Bone marrow aspirate smear:
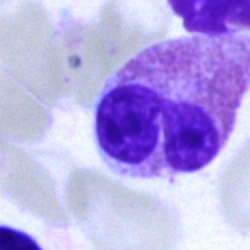

Q: What type of cell is this?
A: An eosinophilic granulocyte.